Bone marrow smear
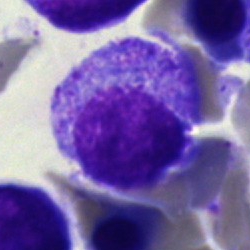

Q: What is the morphological classification of this cell?
A: A myelocyte.